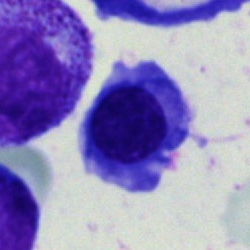
A nucleated red cell on a bone marrow smear.